250×250 px; bone marrow aspirate smear.
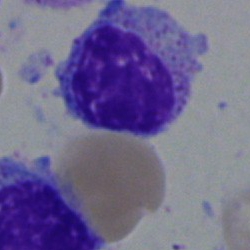

Cell at the center identified as a myelocyte.